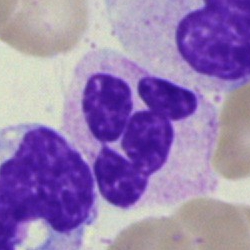
Bone marrow smear showing a neutrophil (segmented).